Brightfield microscopy, 40× oil immersion · bone marrow smear · single-cell crop:
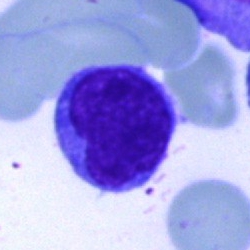

The morphological class is lymphocyte.